Peripheral blood smear
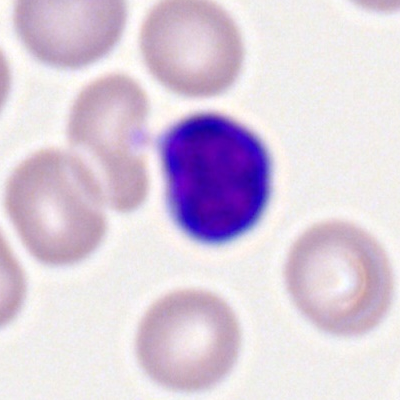

Specimen: peripheral blood film.
Morphological class: lymphocyte.
Lineage: lymphoid.